250 by 250 pixels. Bone marrow smear — 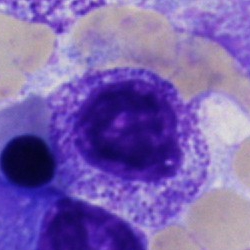
Impression — metamyelocyte.